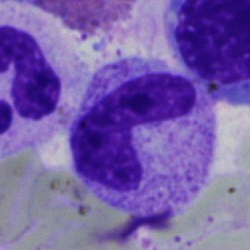{"cell_type": "stab cell", "lineage": "myeloid"}